May-Grünwald-Giemsa stain; bone marrow smear.
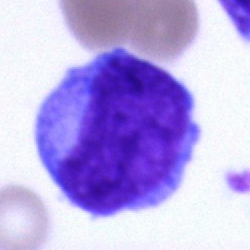

Cell at the center identified as a blast.